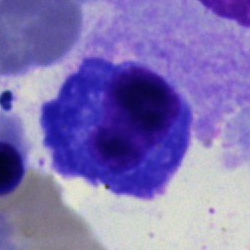
Impression — plasma cell.